40× objective, oil immersion. Bone marrow aspirate smear. Image size 250×250 — 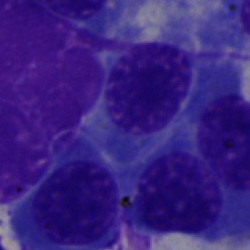Q: What is shown here?
A: A nucleated red cell.